MGG-stained; bone marrow smear:
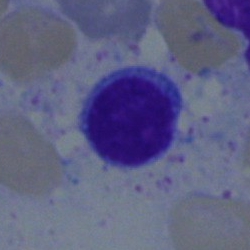 Q: What is the morphological classification of this cell?
A: Lymphocyte.